Peripheral blood smear; M8 digital microscope (Precipoint), 100× oil immersion.
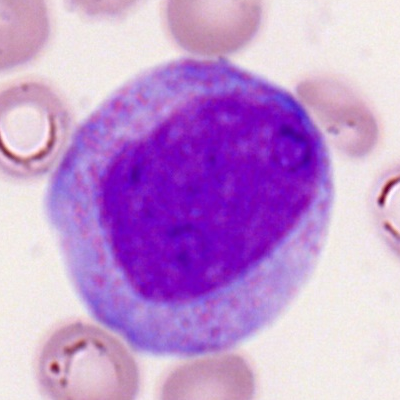
Morphological class = promyelocyte.